May-Grünwald-Giemsa/Pappenheim stain; bone marrow aspirate smear; 250 by 250 pixels.
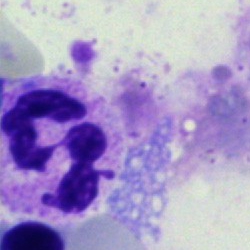Classification: neutrophil (segmented).